Bone marrow aspirate smear · May-Grünwald-Giemsa stain · 40× objective, oil immersion
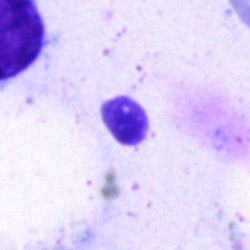
An artifact.